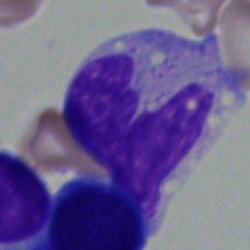

Morphological class = monocyte.